Bone marrow smear:
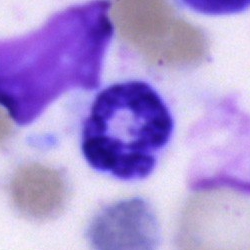
Q: What is shown here?
A: Segmented neutrophil.